Bone marrow aspirate smear; brightfield, 40× oil-immersion objective:
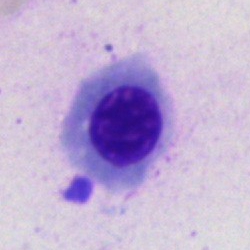 Cell at the center identified as an erythroblast.